Cropped around one cell · bone marrow aspirate smear — 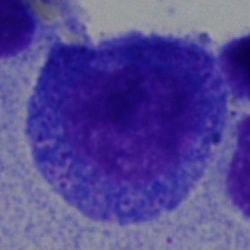 Morphological class — promyelocyte.